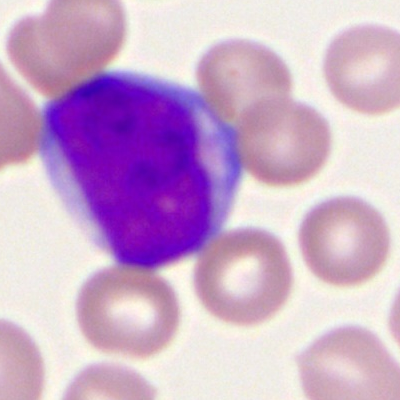

Impression — myeloblast.